250×250 · cropped around one cell · bone marrow aspirate smear: 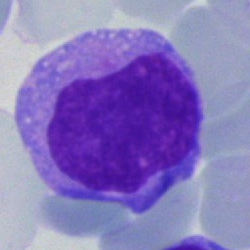
Blast.